Pappenheim-stained. Bone marrow aspirate smear:
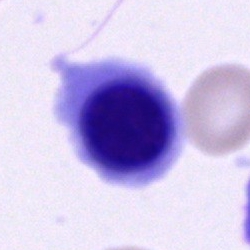
Impression — erythroblast.